Bone marrow aspirate smear — 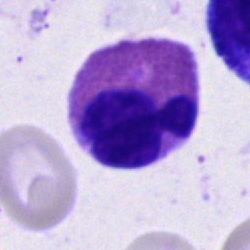 Morphology consistent with an eosinophil.